Bone marrow smear.
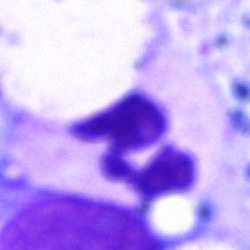
Impression — segmented neutrophil.